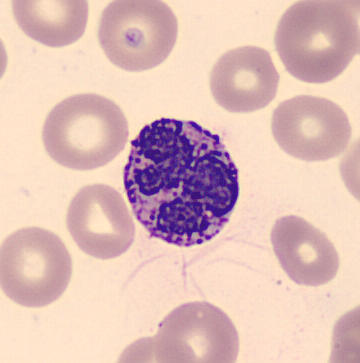{"cell_type": "basophilic granulocyte", "lineage": "myeloid"}